Bone marrow aspirate smear:
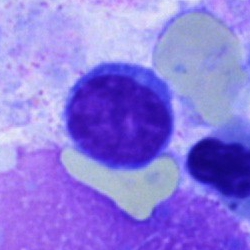 {"cell_type": "lymphocyte", "lineage": "lymphoid"}